Bone marrow smear — 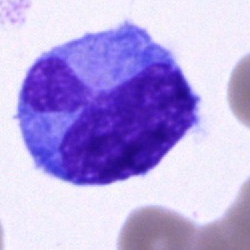Cell = blast.